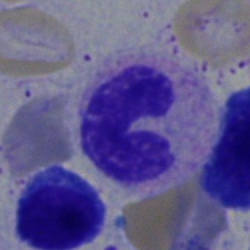
The cell is band-form neutrophil.